400 by 400 pixels · 100× objective, oil immersion · peripheral blood smear: 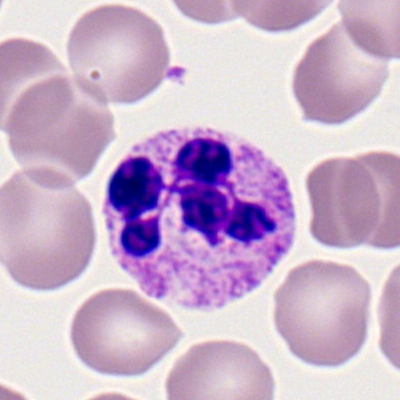 Cell type: neutrophil (segmented).